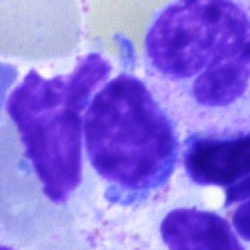
Morphological class = lymphocyte.